Bone marrow aspirate smear: 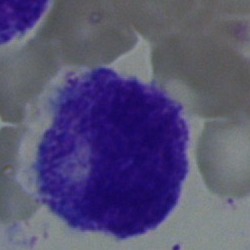
Specimen: bone marrow aspirate smear.
Cell: promyelocyte.
Lineage: myeloid.